250×250. May-Grünwald-Giemsa stain. Bone marrow aspirate smear.
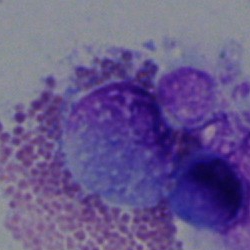
Cell type — artifact.